Peripheral blood smear: 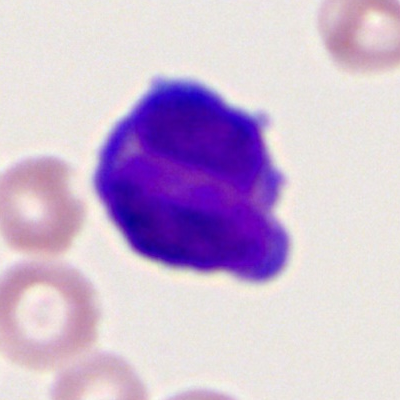
Impression — myeloblast.